Bone marrow aspirate smear:
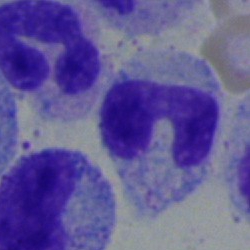

Showing a band neutrophil.